Brightfield microscopy, 40× oil immersion · bone marrow aspirate smear.
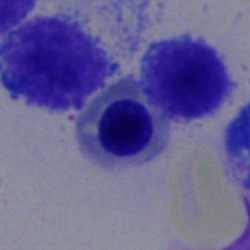
Lymphocyte.